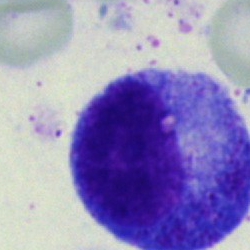Bone marrow smear showing a promyelocyte.